Bone marrow smear; 40× oil immersion; May-Grünwald-Giemsa stain:
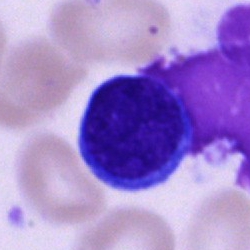The classification is lymphocyte.